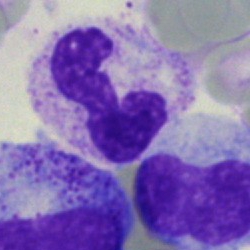This is a neutrophil (segmented).